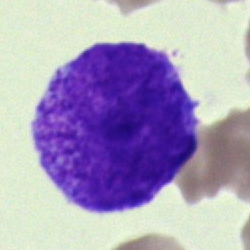

Morphological class = blast.